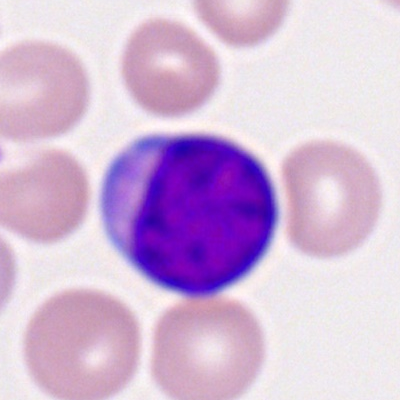The morphological class is myeloblast.